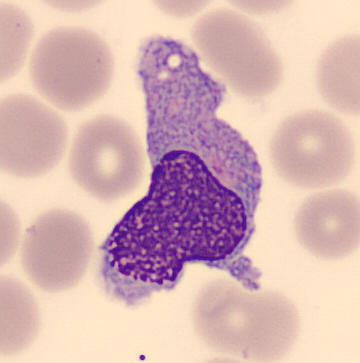Morphology → monocyte.